Brightfield, 40× oil-immersion objective; bone marrow smear; 250×250.
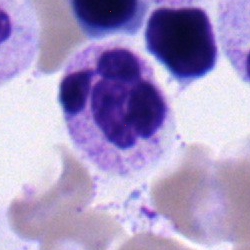
Showing a polymorphonuclear neutrophil.